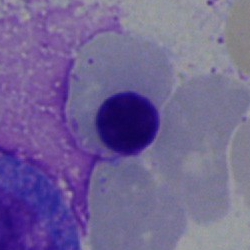
Classification = nucleated red blood cell.